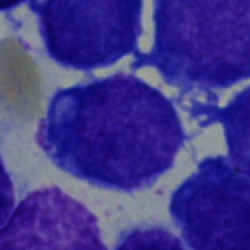
Morphology — blast.